Bone marrow smear; 250 by 250 pixels; brightfield, 40× oil-immersion objective: 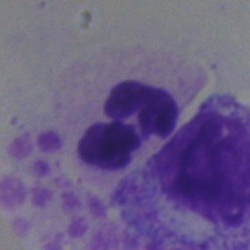 The cell type is polymorphonuclear neutrophil.